Bone marrow aspirate smear
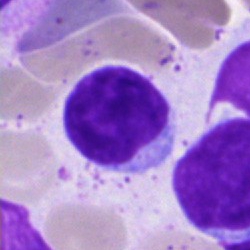Lymphocyte.